Bone marrow aspirate smear: 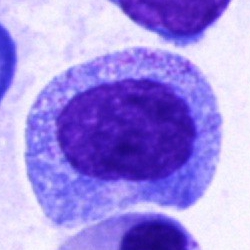Impression → progranulocyte.